40× oil immersion · cell of interest centered in the field · bone marrow smear:
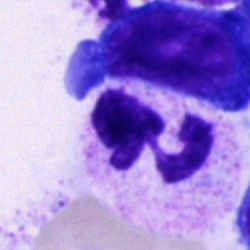
Morphology consistent with a segmented neutrophil.